Bone marrow aspirate smear; brightfield microscopy, 40× oil immersion.
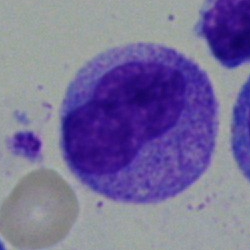 Showing a monocyte.